Bone marrow smear — 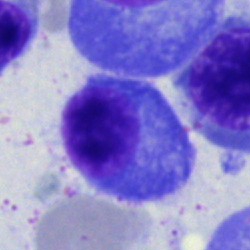This is a plasmacyte.